Bone marrow aspirate smear — 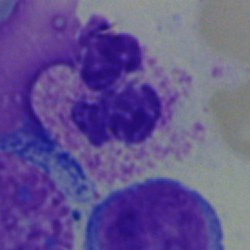 Q: Identify the cell.
A: This is a segmented neutrophil.